Bone marrow aspirate smear — 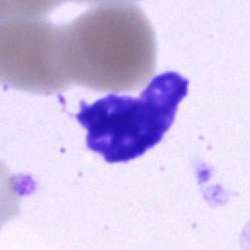Morphology consistent with an artefact.